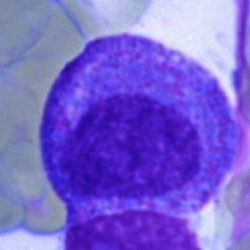
Cell type = promyelocyte.